250×250 px · bone marrow smear.
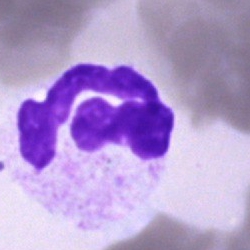Q: What cell is this?
A: Neutrophil (segmented).